Bone marrow smear.
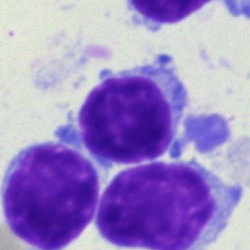Showing a lymphocyte.